Bone marrow aspirate smear. May-Grünwald-Giemsa/Pappenheim stain
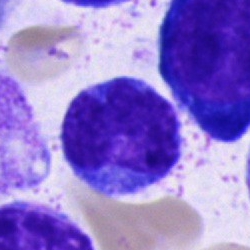 Showing a monocyte.